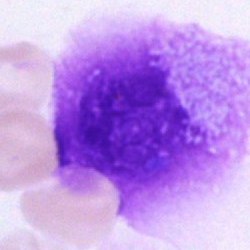 Single-cell crop from a bone marrow smear: artefact.